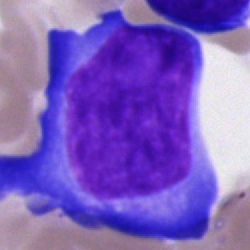Specimen: bone marrow aspirate smear.
Cell type: blast.